250×250; bone marrow smear — 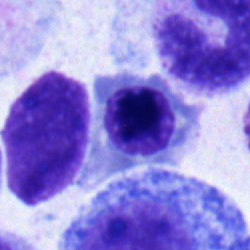Q: Identify the cell.
A: It is a nucleated red cell.